May-Grünwald-Giemsa/Pappenheim stain; 250×250; bone marrow smear:
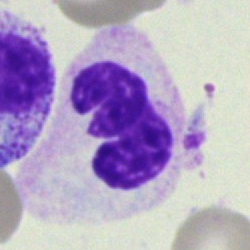
Cell = neutrophil (segmented).